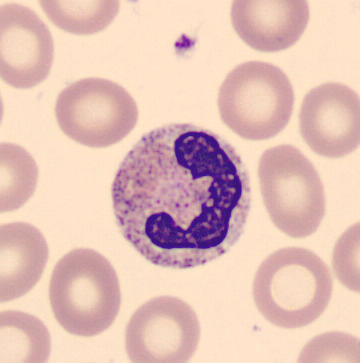 Cell type — neutrophil (band).